Bone marrow aspirate smear
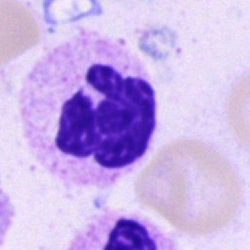
The classification is segmented neutrophil.